Bone marrow smear. 250×250 px — 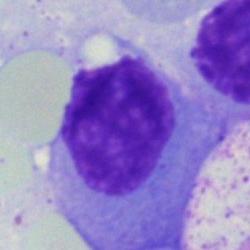 Q: What cell is this?
A: This is a plasma cell.